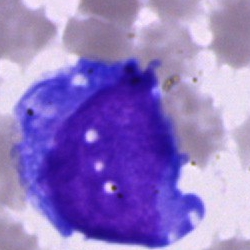
Specimen: bone marrow smear.
Classification: blast.